250 by 250 pixels; bone marrow smear:
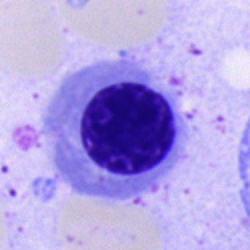
Showing a nucleated red blood cell.